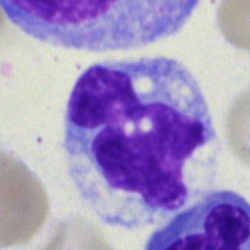 A monocyte on a bone marrow smear.